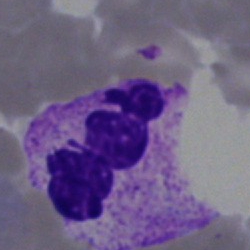 Bone marrow smear showing a polymorphonuclear neutrophil.